Bone marrow aspirate smear · brightfield, 40× oil-immersion objective · May-Grünwald-Giemsa stain: 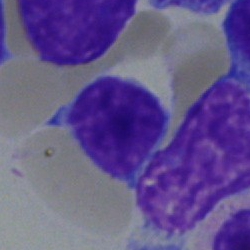 Cell type — lymphocyte.